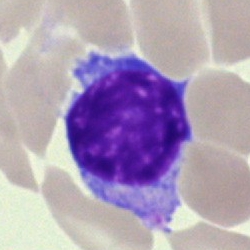 The cell type is lymphocyte.